Bone marrow aspirate smear — 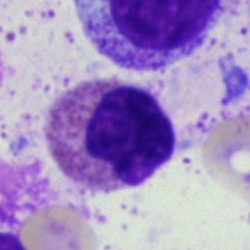Q: What cell is this?
A: A segmented neutrophil.